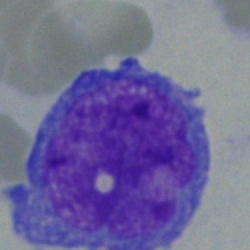 Showing a blast.